Cropped around one cell. Bone marrow aspirate smear — 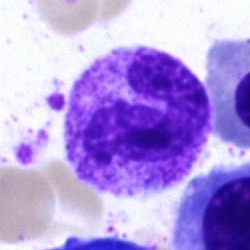 A neutrophil (band).